Bone marrow aspirate smear — 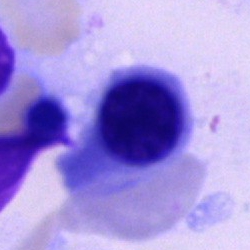

Q: What is the morphological classification of this cell?
A: A nucleated red blood cell.